Image size 250×250 · May-Grünwald-Giemsa stain · bone marrow aspirate smear — 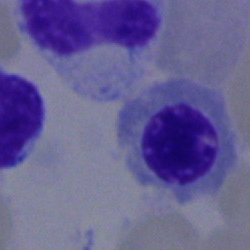
A nucleated red cell.